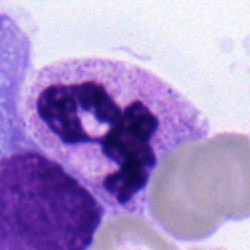Impression — segmented neutrophil.